Bone marrow smear — 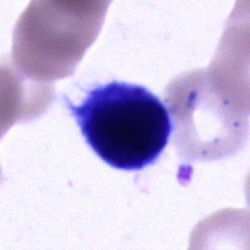

Specimen: bone marrow aspirate smear.
Cell: unidentifiable cell.